Bone marrow smear; cropped around one cell
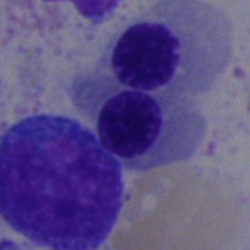 The cell is nucleated red blood cell.